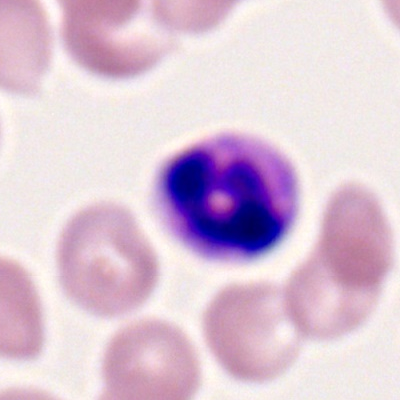Morphology — polymorphonuclear neutrophil.